Bone marrow smear. May-Grünwald-Giemsa stain:
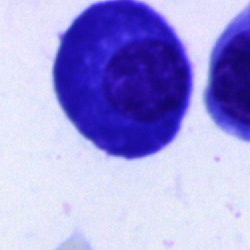
Morphology consistent with a plasma cell.